M8 digital microscope (Precipoint), 100× oil immersion; peripheral blood smear.
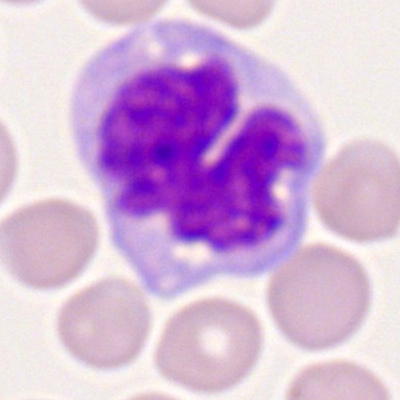Q: What type of cell is this?
A: Monocyte.